Bone marrow aspirate smear; 40× oil immersion:
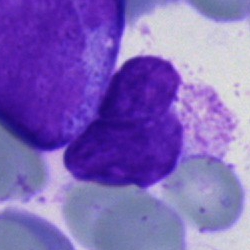
Q: What cell is this?
A: It is a blast.